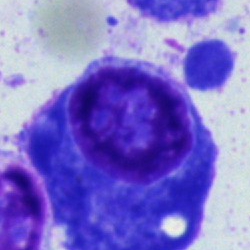 Classification: plasmacyte.